Bone marrow smear · brightfield, 40× oil-immersion objective:
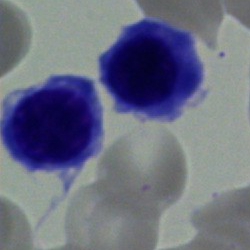Nucleated red cell.